Bone marrow aspirate smear.
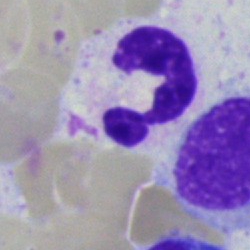

{"cell_type": "polymorphonuclear neutrophil"}